Bone marrow aspirate smear. Image size 250×250. MGG-stained — 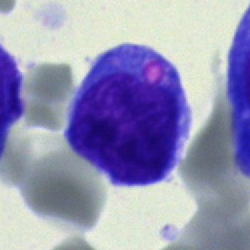Blast.